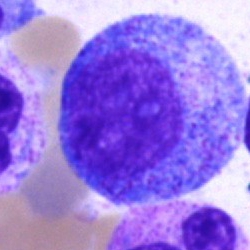

Morphology → progranulocyte.